250×250 · cell of interest centered in the field · bone marrow smear — 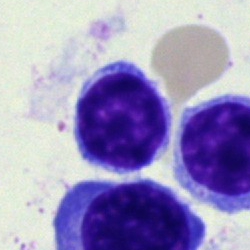
Impression — lymphocyte.